May-Grünwald-Giemsa/Pappenheim stain · cropped around one cell · bone marrow aspirate smear.
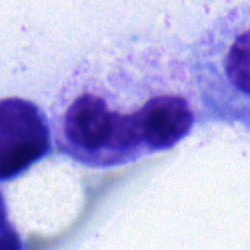

Q: What is the morphological classification of this cell?
A: A band-form neutrophil.